Brightfield, 40× oil-immersion objective. Bone marrow aspirate smear — 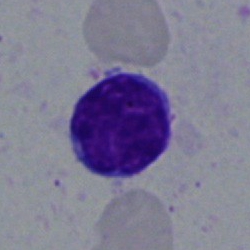
Morphology consistent with a lymphocyte.